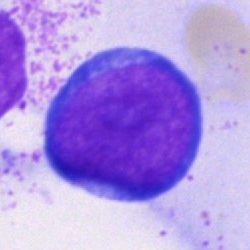

Q: What is shown here?
A: It is a proerythroblast.